Brightfield, 40× oil-immersion objective. Bone marrow smear: 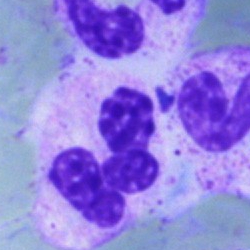Q: Identify the cell.
A: A segmented neutrophil.